Peripheral blood film; 360×363
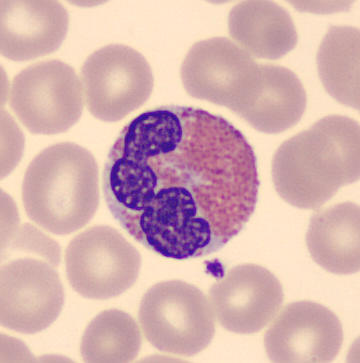
Eosinophilic granulocyte.